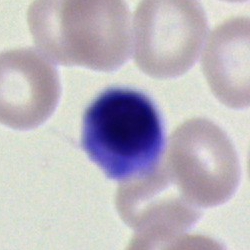

The cell shown is a lymphocyte.